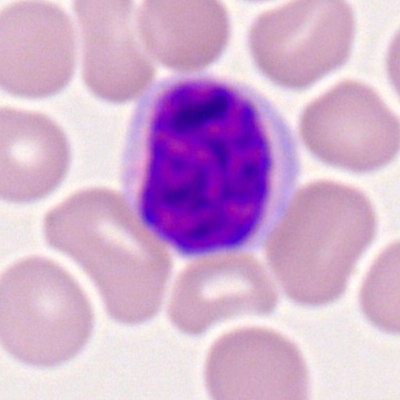 Q: What is the morphological classification of this cell?
A: It is a lymphocyte.